Bone marrow smear: 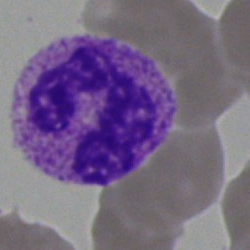 A segmented neutrophil.